Bone marrow smear · single-cell crop · May-Grünwald-Giemsa/Pappenheim stain: 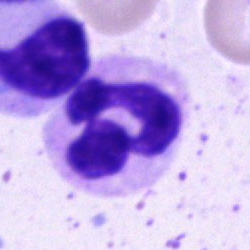

Polymorphonuclear neutrophil.